Bone marrow aspirate smear.
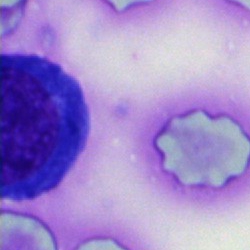

Impression → nucleated red cell.